Bone marrow aspirate smear · May-Grünwald-Giemsa/Pappenheim stain
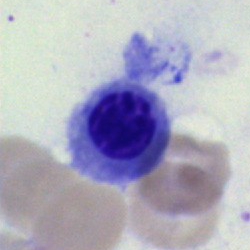Morphological class — normoblast.